Bone marrow aspirate smear — 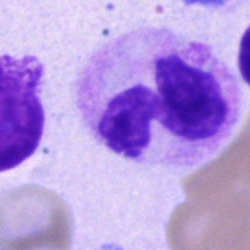Specimen: bone marrow smear.
Morphological class: polymorphonuclear neutrophil.
Lineage: myeloid.